Bone marrow aspirate smear; image size 250×250 — 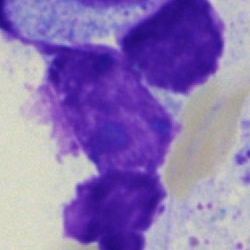

Q: What is shown here?
A: An artifact.